May-Grünwald-Giemsa/Pappenheim stain · 250×250 px · bone marrow smear: 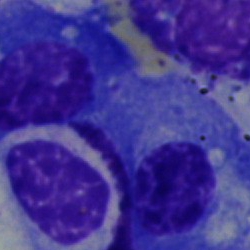
Specimen: bone marrow aspirate smear.
Cell: plasma cell.